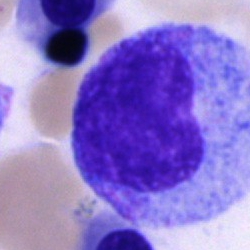

Q: What cell is this?
A: This is a promyelocyte.